Bone marrow smear — 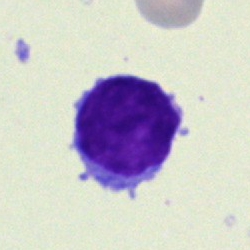 This is a lymphocyte.